Cropped around one cell. Bone marrow aspirate smear: 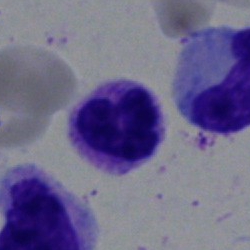 Cell — neutrophil (segmented).